Brightfield, 40× oil-immersion objective. Bone marrow aspirate smear:
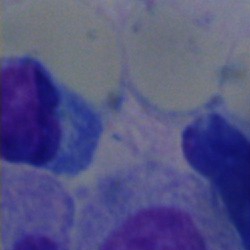
Cell at the center identified as an artefact.